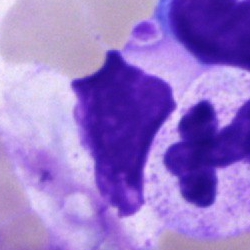
Cell type: unidentifiable cell.